Bone marrow smear. 250 by 250 pixels.
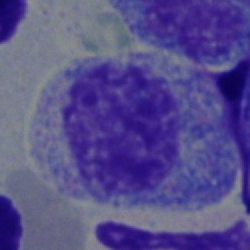Cell type = myelocyte.